Bone marrow aspirate smear; image size 250×250; cell of interest centered in the field: 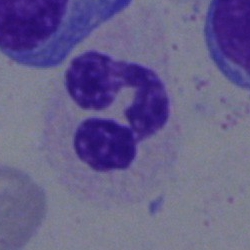This is a polymorphonuclear neutrophil.